Bone marrow aspirate smear — 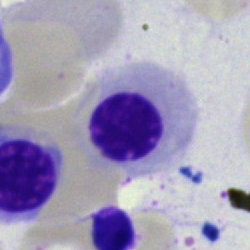 Q: What cell is this?
A: A nucleated red blood cell.